Bone marrow aspirate smear.
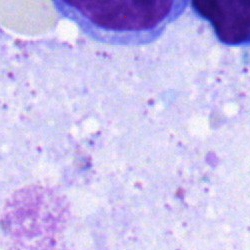Morphological class — lymphocyte.